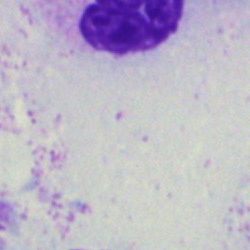
{"cell_type": "artefact"}